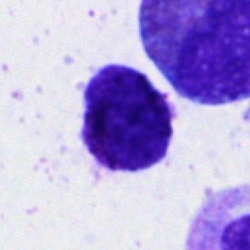Single-cell crop from a bone marrow smear: basophil.